Bone marrow aspirate smear — 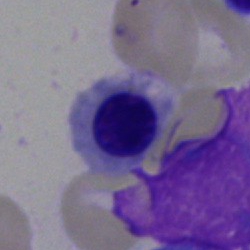 Specimen: bone marrow aspirate smear.
Morphological class: nucleated red cell.